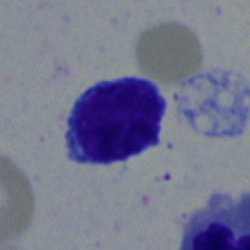
Morphological class: lymphocyte.